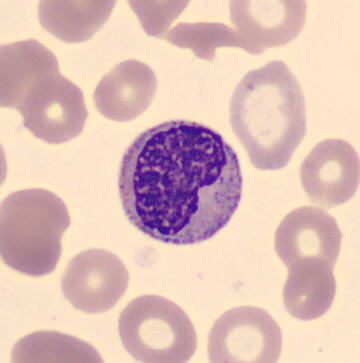

{"cell_type": "metamyelocyte", "lineage": "myeloid"}

Peripheral blood film.